250×250. MGG-stained. Bone marrow aspirate smear: 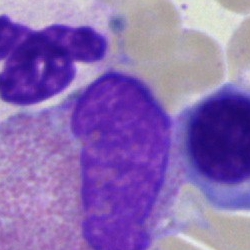
Showing an eosinophil.